May-Grünwald-Giemsa stain. Brightfield microscopy, 40× oil immersion. Bone marrow smear
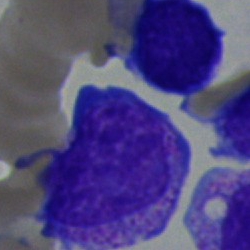
Impression → progranulocyte.